Field centered on one cell · bone marrow aspirate smear — 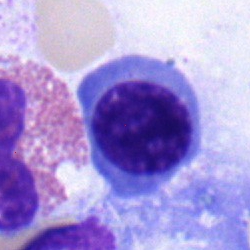The classification is erythroblast.